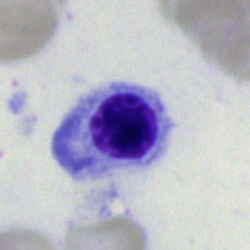

Cell = normoblast.